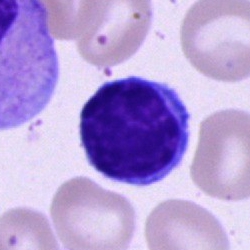A lymphocyte on a bone marrow smear.